Single-cell crop · bone marrow aspirate smear: 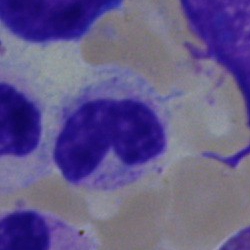
Band-form neutrophil.